Bone marrow smear; 40× oil immersion; single-cell crop.
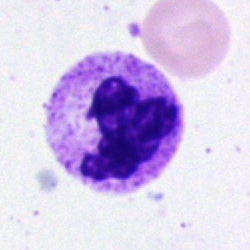Q: What is the morphological classification of this cell?
A: Neutrophil (segmented).